Peripheral blood film; 400 by 400 pixels; 100× oil immersion, 14.14 px/µm.
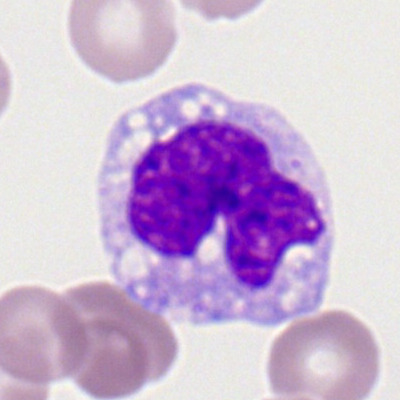

Morphology — monocyte.